Bone marrow smear:
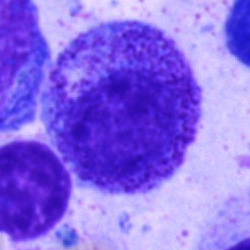

Promyelocyte.